Bone marrow smear
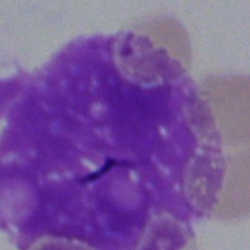 An artefact.